250×250 px. Bone marrow aspirate smear — 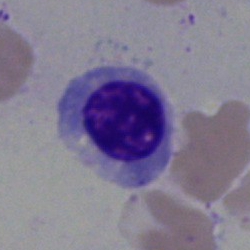
This is a nucleated red cell.